Field centered on one cell · bone marrow aspirate smear.
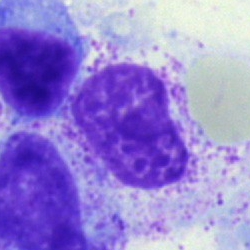Specimen: bone marrow aspirate smear.
Cell: myelocyte.
Lineage: myeloid.